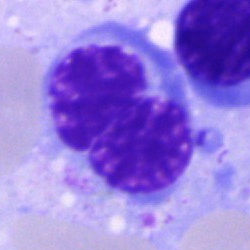Bone marrow aspirate smear, cell at the center — erythroblast.